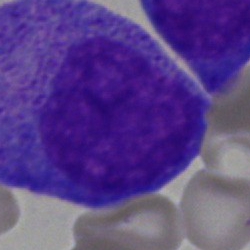Bone marrow smear showing a progranulocyte.